Bone marrow smear — 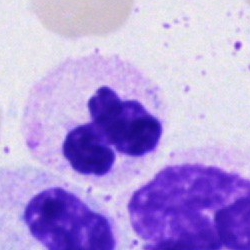

Neutrophil (segmented).